Brightfield, 40× oil-immersion objective. Bone marrow smear
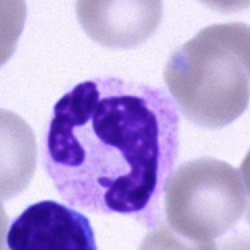

The cell shown is a polymorphonuclear neutrophil.